Pappenheim-stained. Bone marrow aspirate smear. 250×250 px — 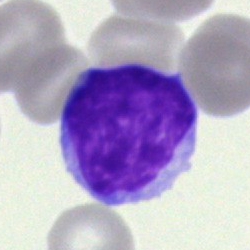The cell is blast.